Bone marrow aspirate smear — 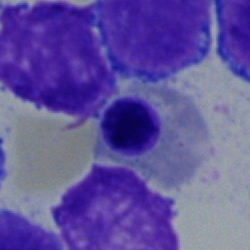
Classification = erythroblast.